Bone marrow smear:
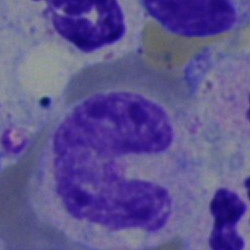Morphology consistent with a nucleated red cell.